Bone marrow aspirate smear:
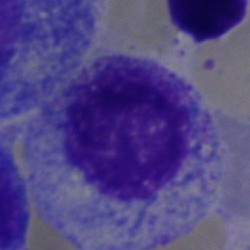 The morphological class is progranulocyte.